Bone marrow smear.
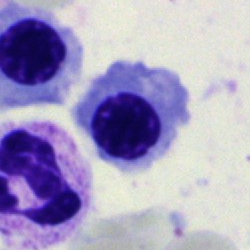 This is a nucleated red cell.